Cell of interest centered in the field · 40× oil immersion · bone marrow smear
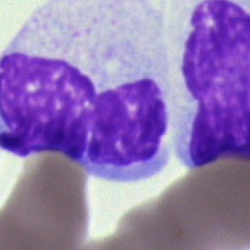 This is a monocyte.